Bone marrow aspirate smear · field centered on one cell: 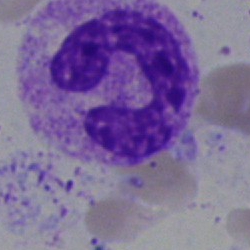This is a polymorphonuclear neutrophil.